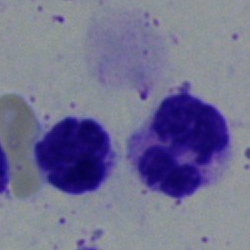 Cell — polymorphonuclear neutrophil.